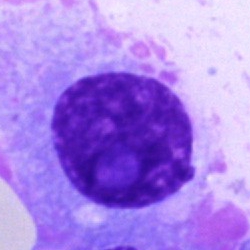
Q: What type of cell is this?
A: A plasma cell.